Bone marrow aspirate smear; single-cell crop; 40× oil immersion
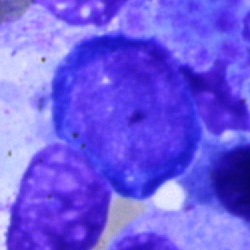 Classification — nucleated red cell.